Bone marrow aspirate smear. MGG-stained:
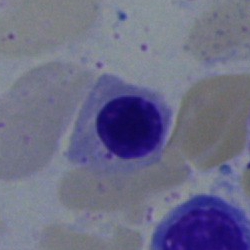 Cell type — erythroblast.